Bone marrow smear.
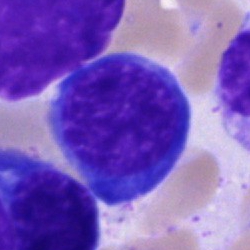 The classification is normoblast.